Bone marrow aspirate smear · 40× oil immersion
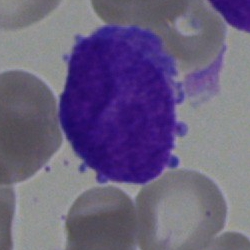

Morphology consistent with a blast.